Pappenheim-stained · bone marrow smear — 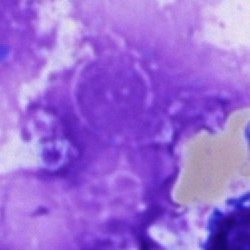Artifact.